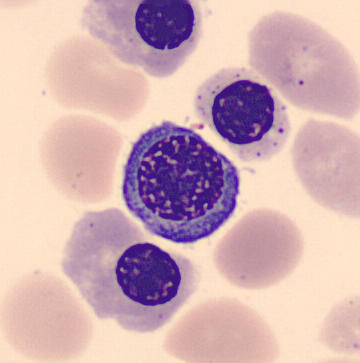 Impression — nucleated red cell.

Image: Peripheral blood film.